Bone marrow smear — 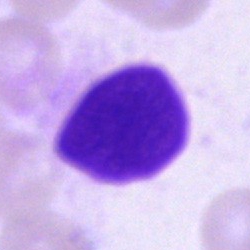 Q: What is shown here?
A: It is an artefact.